Peripheral blood film:
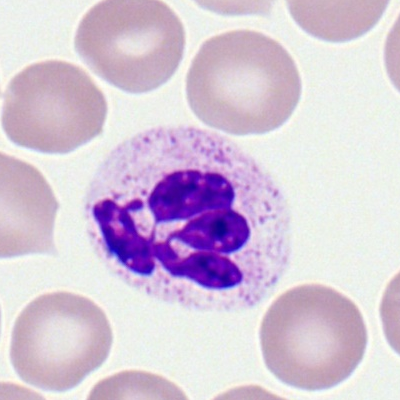Specimen: peripheral blood film.
Morphological class: polymorphonuclear neutrophil.